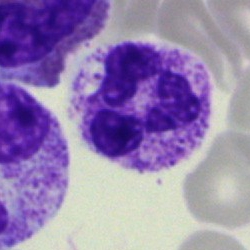 Q: What is shown here?
A: Neutrophil (segmented).